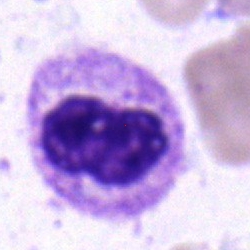

The classification is band neutrophil.